Bone marrow smear — 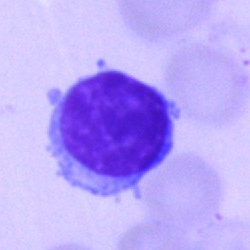
{"cell_type": "lymphocyte"}